Bone marrow smear: 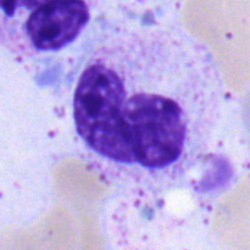The cell shown is a neutrophil (band).